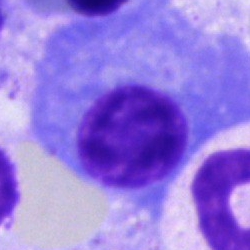A plasmacyte on a bone marrow smear.